Bone marrow aspirate smear: 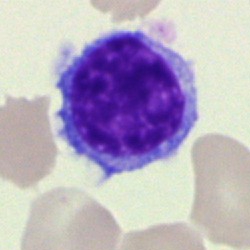 Morphology consistent with a lymphocyte.